Bone marrow aspirate smear — 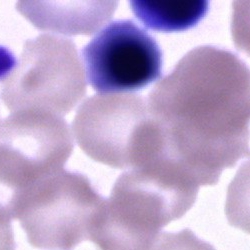 Q: Identify the cell.
A: An unidentifiable cell.